Pappenheim-stained. Bone marrow aspirate smear — 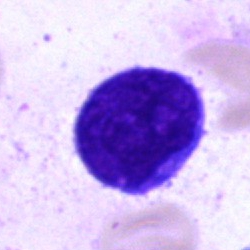 Classification = blast cell.